May-Grünwald-Giemsa/Pappenheim stain · cropped around one cell · bone marrow smear.
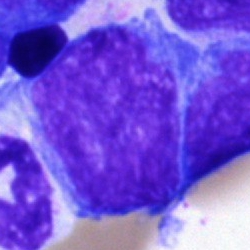
Specimen: bone marrow smear.
Cell: blast.